Bone marrow smear · May-Grünwald-Giemsa stain · 250×250:
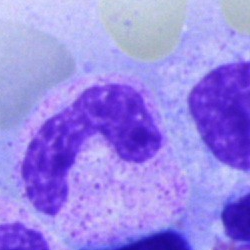
Impression — neutrophil (band).